Bone marrow aspirate smear:
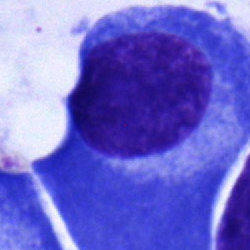Plasma cell.